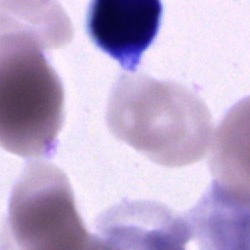

Bone marrow aspirate smear, cell at the center — unidentifiable cell.